Bone marrow aspirate smear.
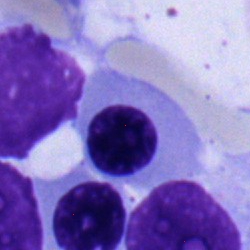 Classification = normoblast.